Bone marrow smear: 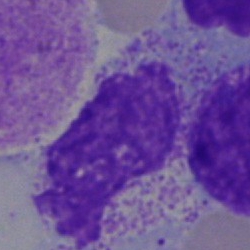 This is an artifact.